MGG-stained · bone marrow aspirate smear · 250 by 250 pixels: 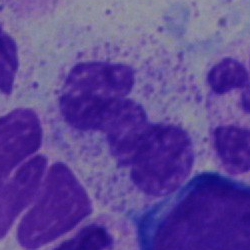

Q: Which cell type is shown here?
A: This is a segmented neutrophil.